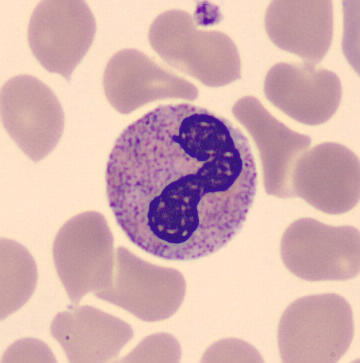

A stab cell on a peripheral blood smear.